Bone marrow aspirate smear · Pappenheim-stained · cropped around one cell.
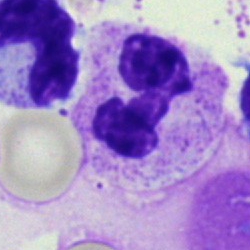

Specimen: bone marrow smear.
Cell: neutrophil (segmented).